Bone marrow aspirate smear · 250 by 250 pixels
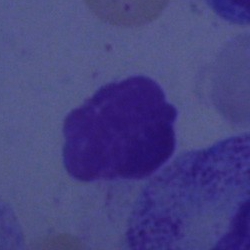The cell type is artifact.